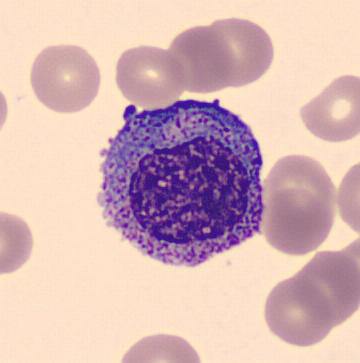 Cell type = progranulocyte. Acquisition: Peripheral blood smear.